Single-cell crop; bone marrow smear; 250×250
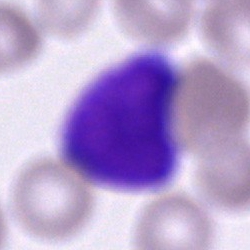Morphology consistent with an unidentifiable cell.